400×400. Peripheral blood smear:
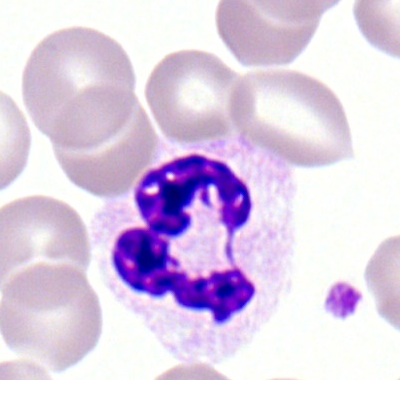
Q: What cell is this?
A: Neutrophil (segmented).